40× objective, oil immersion. Single-cell crop. Bone marrow aspirate smear
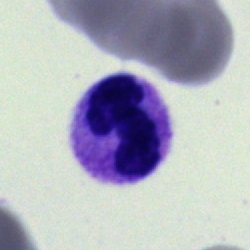
Segmented neutrophil.